CellaVision DM96 digital cell image · peripheral blood film
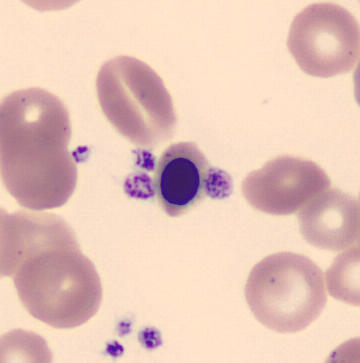

Classification: nucleated red blood cell.